Bone marrow aspirate smear. May-Grünwald-Giemsa/Pappenheim stain.
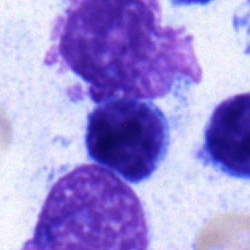 Specimen: bone marrow smear.
Morphological class: lymphocyte.